Bone marrow smear; 40× oil immersion
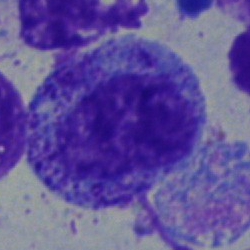
{"cell_type": "myelocyte", "lineage": "myeloid"}